Bone marrow smear.
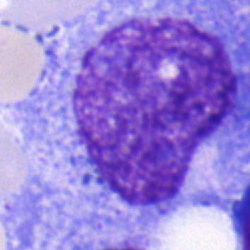 Classification = promyelocyte.